Bone marrow aspirate smear: 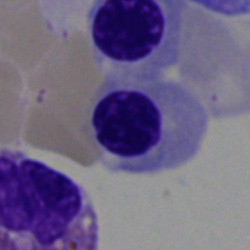
Cell type: normoblast.